Bone marrow aspirate smear: 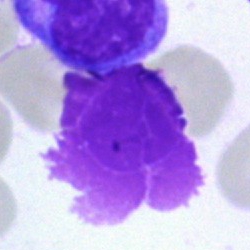

Q: What is shown here?
A: It is an artifact.